Bone marrow aspirate smear:
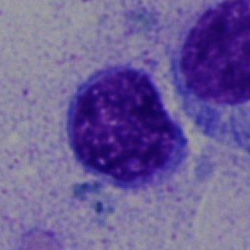

Morphology → lymphocyte.